Bone marrow aspirate smear. Cell of interest centered in the field: 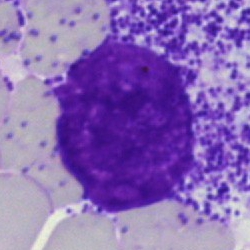Q: What is shown here?
A: This is an artifact.